Bone marrow aspirate smear:
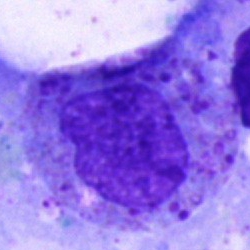 Q: Which cell type is shown here?
A: An eosinophil with abnormal morphology.